Bone marrow aspirate smear:
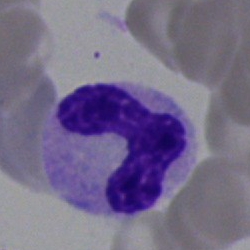Q: What is shown here?
A: This is a neutrophil (band).